Peripheral blood film — 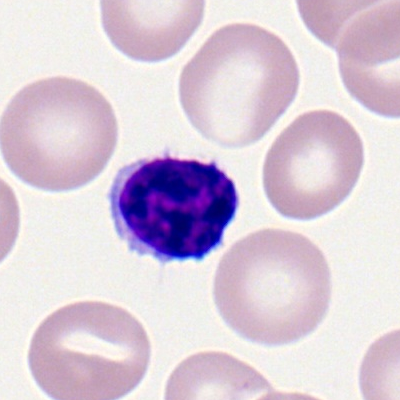
Specimen: peripheral blood smear.
Morphological class: typical lymphocyte.